Bone marrow smear
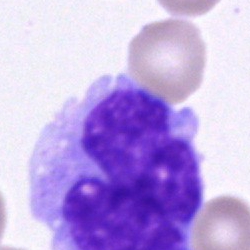 A monocyte.